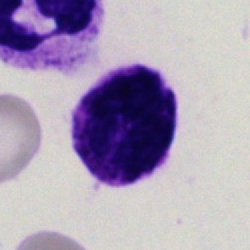
Morphology → artifact.